Bone marrow aspirate smear. Brightfield, 40× oil-immersion objective:
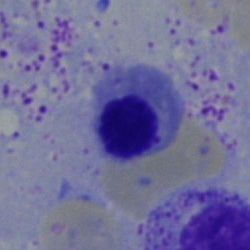
Cell type — nucleated red cell.